Bone marrow smear: 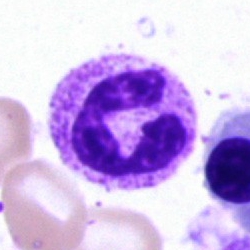Specimen: bone marrow smear.
Morphological class: segmented neutrophil.